Bone marrow smear; cropped around one cell:
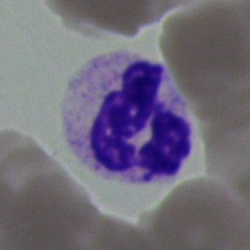Classification: neutrophil (segmented).